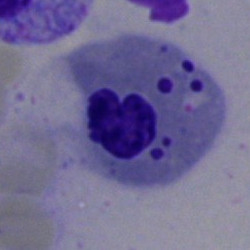Q: Which cell type is shown here?
A: A nucleated red blood cell.